Bone marrow smear: 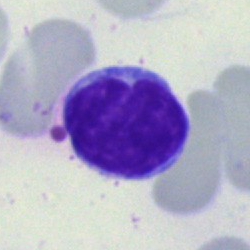
Specimen: bone marrow aspirate smear.
Morphological class: lymphocyte.
Lineage: lymphoid.